Bone marrow aspirate smear — 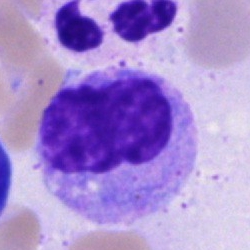

{"cell_type": "monocyte", "lineage": "myeloid"}